Image size 250×250. Bone marrow aspirate smear.
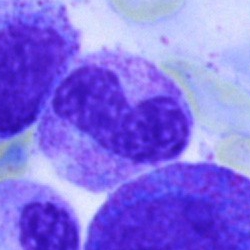
Cell type — band-form neutrophil.